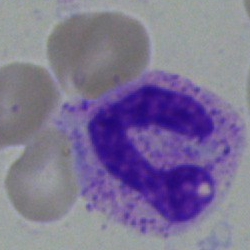The classification is neutrophil (band).